Bone marrow aspirate smear:
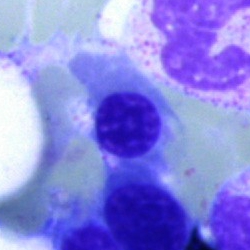
{"cell_type": "nucleated red cell"}